Peripheral blood film. Brightfield, 100× oil-immersion objective:
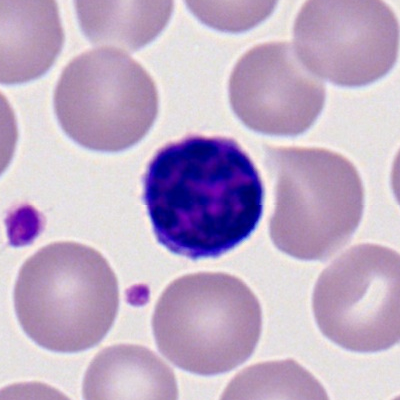 {"cell_type": "lymphocyte", "lineage": "lymphoid"}